250 by 250 pixels. Bone marrow smear. 40× oil immersion: 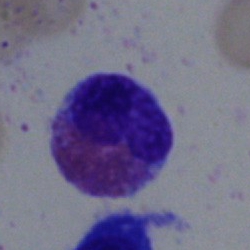
Eosinophil.